Bone marrow aspirate smear: 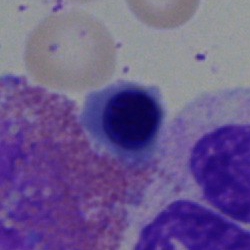
Specimen: bone marrow smear.
Classification: erythroblast.
Lineage: erythroid.